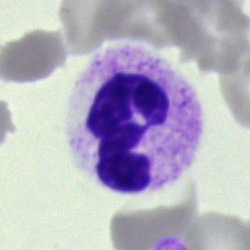

Morphological class — neutrophil (segmented).